Romanowsky stain · peripheral blood smear · 100× objective, oil immersion
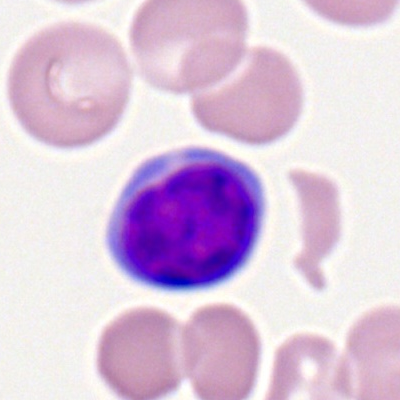 Morphology → typical lymphocyte.